Image size 250×250. Bone marrow smear.
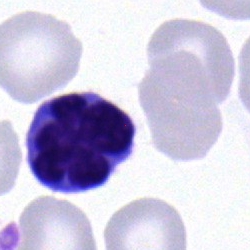A lymphocyte.